Bone marrow smear:
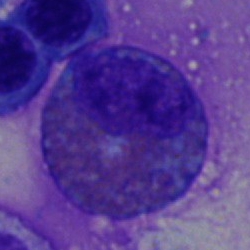 Showing an eosinophil.